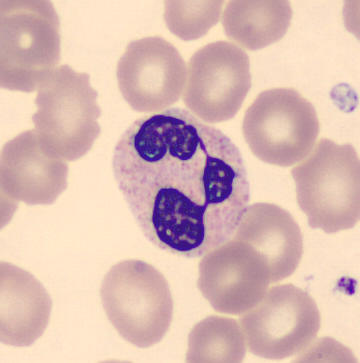
Acquisition: Peripheral blood film. Field centered on one cell.

Cell type — segmented neutrophil.